Bone marrow aspirate smear. 40× oil immersion.
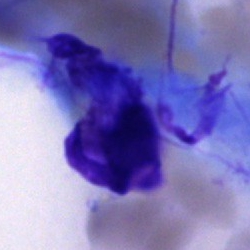 Showing an artifact.